Bone marrow aspirate smear; cell of interest centered in the field; brightfield microscopy, 40× oil immersion
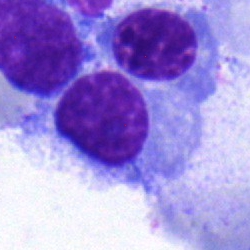Classification — erythroblast.